Bone marrow aspirate smear — 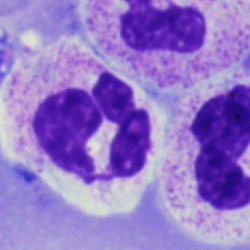Cell at the center identified as a neutrophil (segmented).